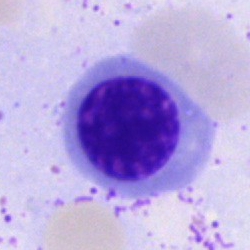Q: What is the morphological classification of this cell?
A: An erythroblast.